Bone marrow aspirate smear · Pappenheim-stained: 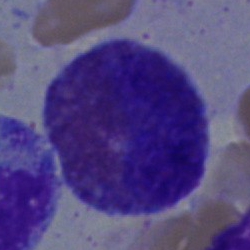
Q: What is the morphological classification of this cell?
A: Eosinophilic granulocyte.